Bone marrow aspirate smear; May-Grünwald-Giemsa stain
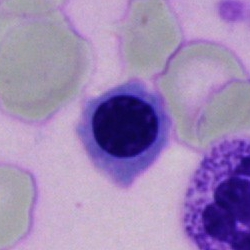

{"cell_type": "nucleated red blood cell"}